May-Grünwald-Giemsa/Pappenheim stain; bone marrow smear.
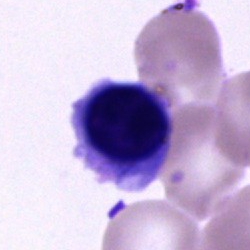
Cell — nucleated red blood cell.